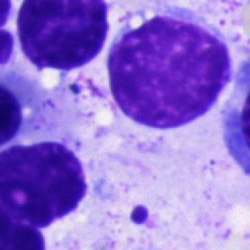
Q: What type of cell is this?
A: This is a lymphocyte.